Bone marrow aspirate smear — 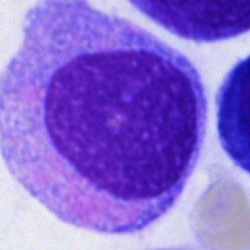Cell: blast cell.